Bone marrow smear
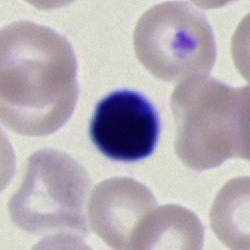

The classification is lymphocyte.